Bone marrow smear
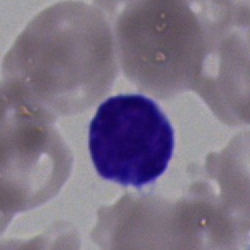
Q: What type of cell is this?
A: This is a lymphocyte.